Bone marrow aspirate smear:
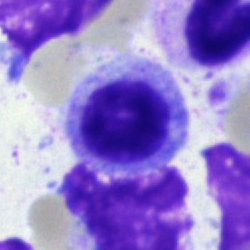 Cell: myelocyte.